Peripheral blood smear; 400×400 — 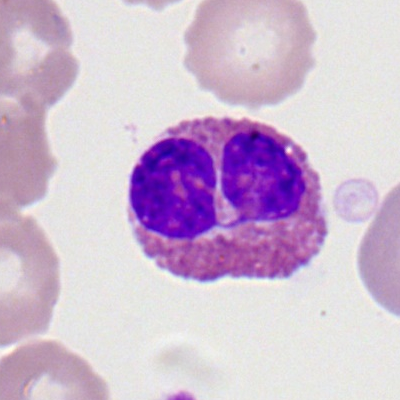

Q: What is the morphological classification of this cell?
A: Eosinophil.